May-Grünwald-Giemsa stain. Bone marrow aspirate smear — 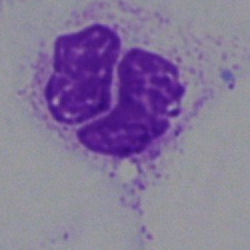

Q: What is shown here?
A: It is an artefact.